Bone marrow aspirate smear:
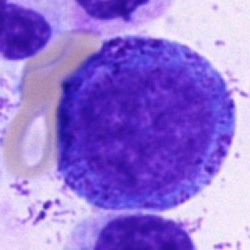
Cell = progranulocyte.